Bone marrow aspirate smear. 40× objective, oil immersion.
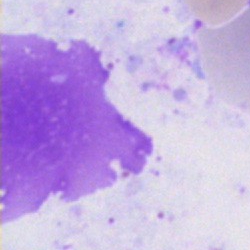

Q: What is shown here?
A: Artefact.